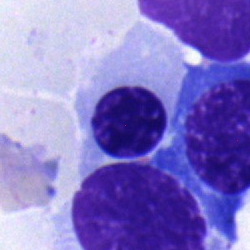 Q: What type of cell is this?
A: It is a nucleated red blood cell.